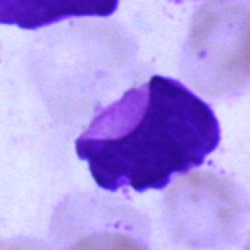Showing an artifact.